Bone marrow aspirate smear: 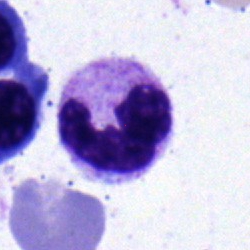

Morphological class — segmented neutrophil.